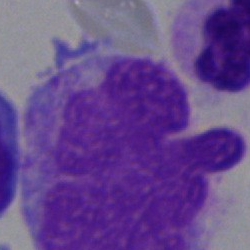 {"cell_type": "artefact"}